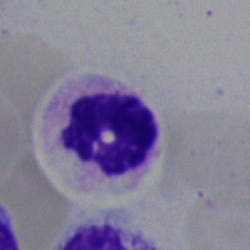Cell: neutrophil (segmented).